Brightfield microscopy, 40× oil immersion. Bone marrow aspirate smear. Image size 250×250: 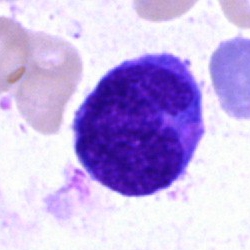

A blast.